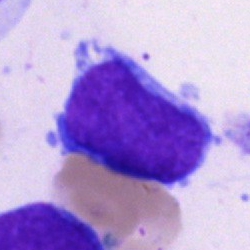Showing a blast.